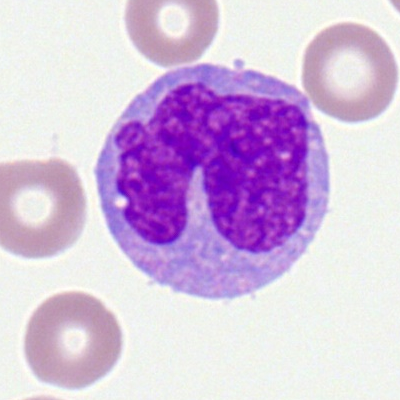
This is a monocyte.